Bone marrow aspirate smear: 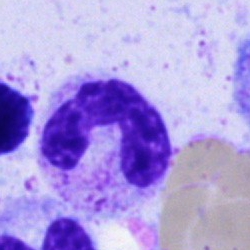
Q: What is the morphological classification of this cell?
A: This is a neutrophil (segmented).